Brightfield, 40× oil-immersion objective · field centered on one cell · bone marrow smear.
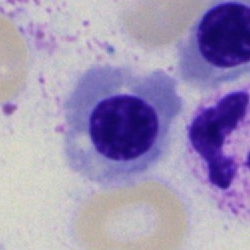 Q: Identify the cell.
A: Blast.